Bone marrow smear. Image size 250×250. 40× objective, oil immersion:
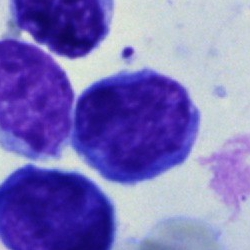

Specimen: bone marrow aspirate smear.
Morphological class: lymphocyte.